250×250. Bone marrow smear
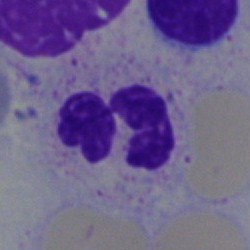A neutrophil (segmented).